Single-cell crop · bone marrow smear.
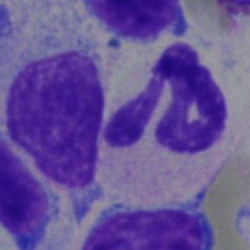

Showing a neutrophil (segmented).